Bone marrow smear: 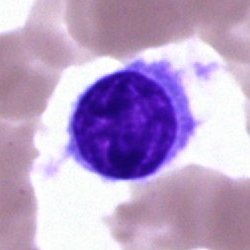Morphology consistent with a hairy cell.